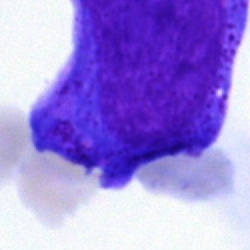
Classification — blast.